Bone marrow aspirate smear:
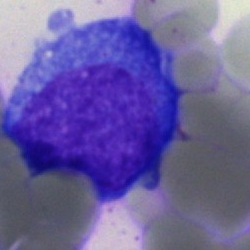

Classification: blast.